Field centered on one cell; bone marrow smear; MGG-stained.
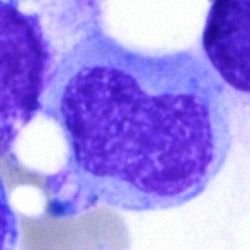Morphological class — unidentifiable cell.